Brightfield microscopy, 40× oil immersion · bone marrow smear.
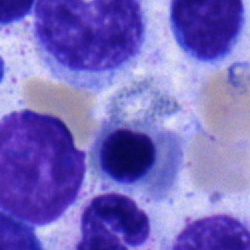 Classification: nucleated red cell.